Bone marrow smear.
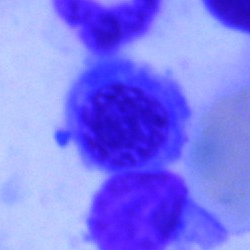 Morphological class — stab cell.